Bone marrow aspirate smear
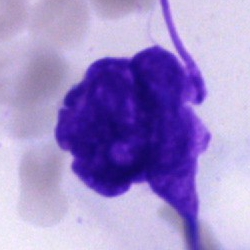 This is an artefact.